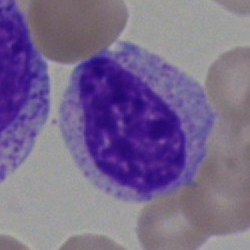 Specimen: bone marrow smear.
Morphological class: myelocyte.
Lineage: myeloid.